Bone marrow aspirate smear:
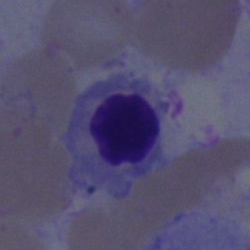

Impression — normoblast.